May-Grünwald-Giemsa/Pappenheim stain. Bone marrow smear — 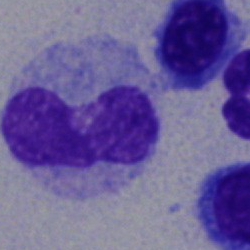Q: What is shown here?
A: It is a stab cell.